Bone marrow smear.
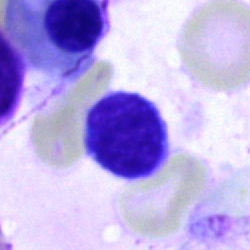 {"cell_type": "lymphocyte", "lineage": "lymphoid"}